Bone marrow smear — 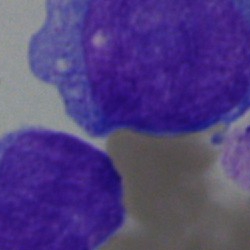Classification = blast.